Image size 250×250 · MGG-stained · bone marrow smear
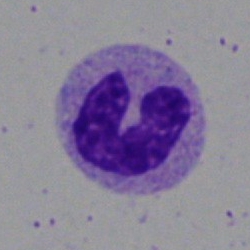

Q: Which cell type is shown here?
A: It is a polymorphonuclear neutrophil.